Bone marrow aspirate smear. May-Grünwald-Giemsa stain:
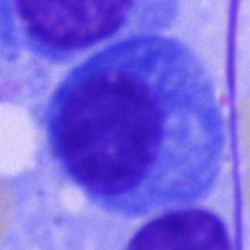
Cell type — plasma cell.